Peripheral blood smear:
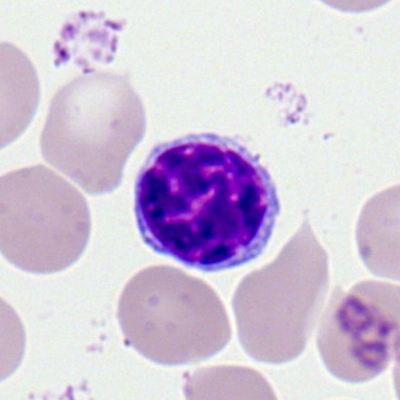Cell = lymphocyte.